Bone marrow aspirate smear.
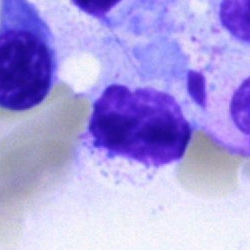
Artifact.